Bone marrow aspirate smear — 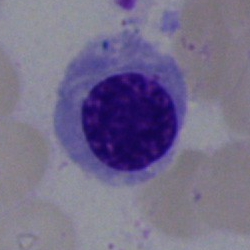Showing a nucleated red blood cell.